Bone marrow smear. 250 by 250 pixels — 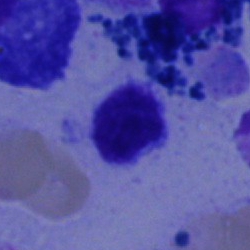Specimen: bone marrow aspirate smear.
Morphological class: lymphocyte.